250 by 250 pixels; bone marrow smear: 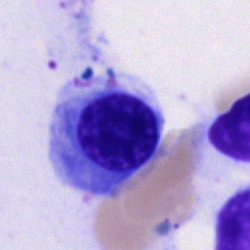

Q: What cell is this?
A: This is a nucleated red cell.